Bone marrow aspirate smear. MGG-stained.
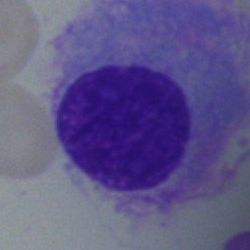Showing a plasmacyte.